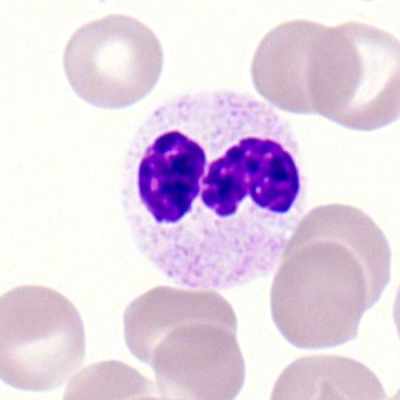Morphology consistent with a segmented neutrophil.